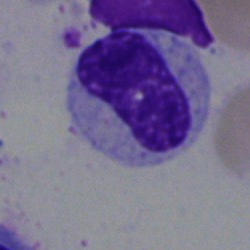 Cell = band neutrophil.